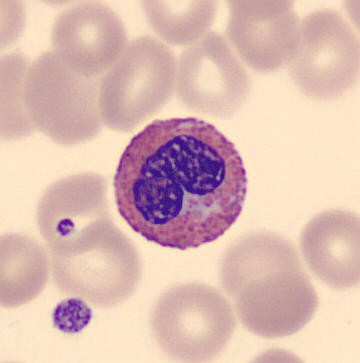
Morphology → eosinophilic granulocyte. Image: Peripheral blood smear.